Bone marrow aspirate smear:
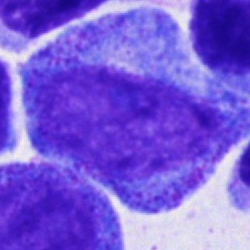

Morphological class: promyelocyte.